Bone marrow smear; field centered on one cell — 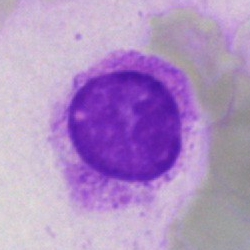 Specimen: bone marrow aspirate smear.
Cell type: artifact.